Bone marrow smear
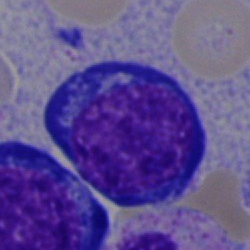
The cell shown is a proerythroblast.